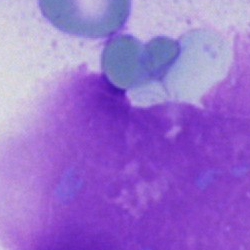 The morphological class is artefact.